Bone marrow aspirate smear.
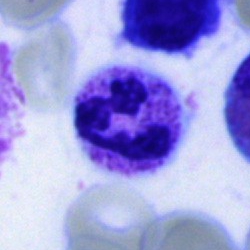
Specimen: bone marrow aspirate smear.
Morphological class: segmented neutrophil.
Lineage: myeloid.